Peripheral blood film; M8 digital microscope (Precipoint), 100× oil immersion; 400×400 px: 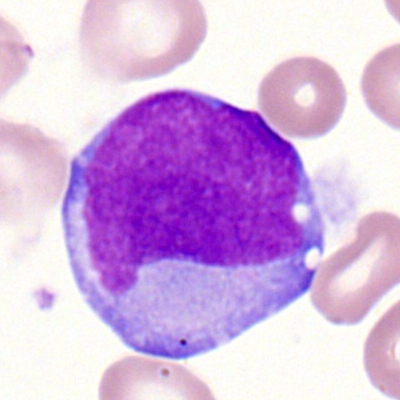
Cell at the center identified as a myeloblast.